Bone marrow aspirate smear.
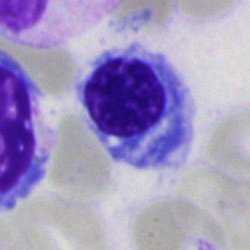

Showing an erythroblast.